Image size 250×250; bone marrow smear:
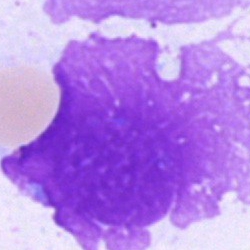Specimen: bone marrow smear.
Cell: artefact.